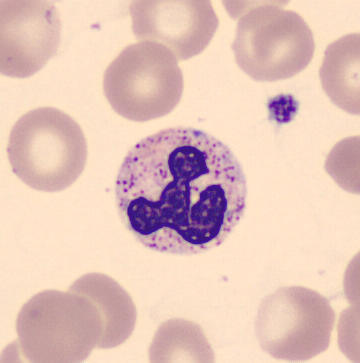Q: What is shown here?
A: A neutrophil (segmented).